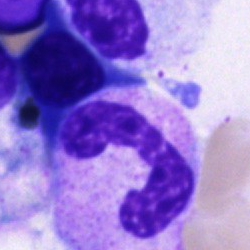Specimen: bone marrow smear.
Cell type: band-form neutrophil.